Peripheral blood film; cropped around one cell — 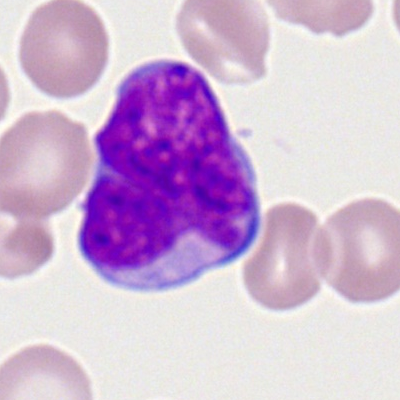 A myeloid blast.